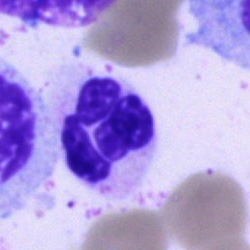 Specimen: bone marrow aspirate smear.
Cell type: polymorphonuclear neutrophil.